MGG-stained. Bone marrow smear — 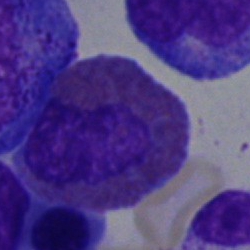Morphology — eosinophil.